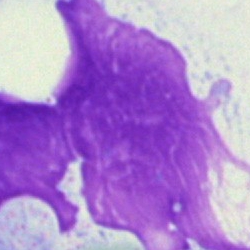
Cell — artefact.